Bone marrow aspirate smear. Field centered on one cell.
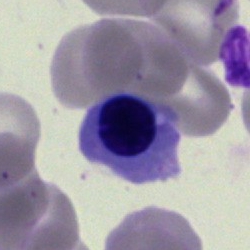Q: What cell is this?
A: It is a normoblast.